Bone marrow aspirate smear — 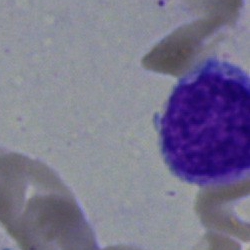Morphological class = lymphocyte.